Bone marrow smear. MGG-stained.
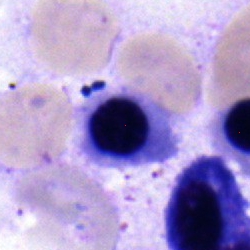
Cell type: nucleated red cell.